Bone marrow smear:
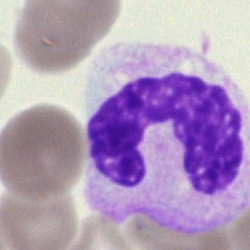
Showing a stab cell.